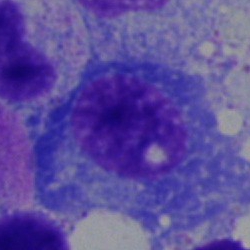
Cell at the center identified as a plasmacyte.